Peripheral blood film.
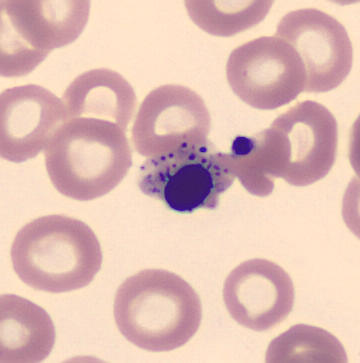
Specimen: peripheral blood smear.
Cell: normoblast.